Bone marrow smear. May-Grünwald-Giemsa stain: 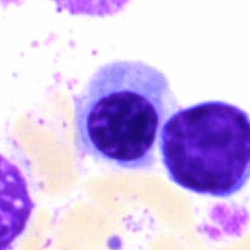

Specimen: bone marrow aspirate smear.
Cell: normoblast.
Lineage: erythroid.